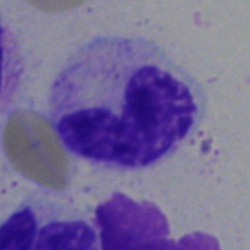 Specimen: bone marrow aspirate smear.
Classification: neutrophil (band).
Lineage: myeloid.